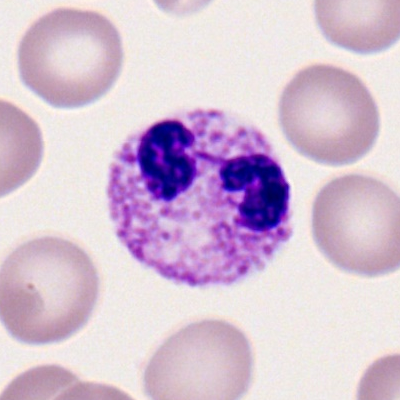
A neutrophil (segmented) on a peripheral blood smear.